Bone marrow smear: 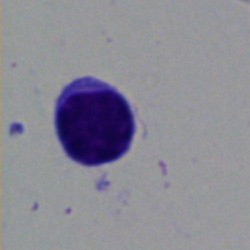 Q: Identify the cell.
A: This is a lymphocyte.